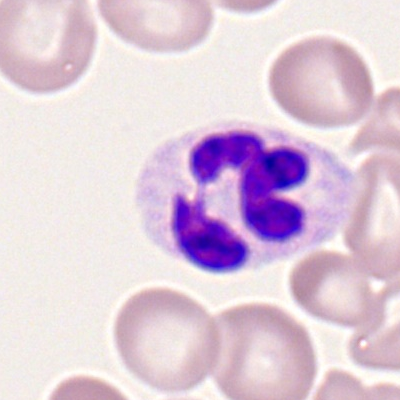 Q: What is the morphological classification of this cell?
A: Polymorphonuclear neutrophil.